Bone marrow smear:
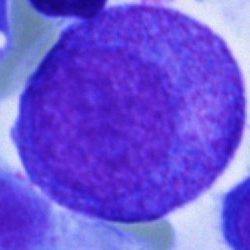
This is a progranulocyte.